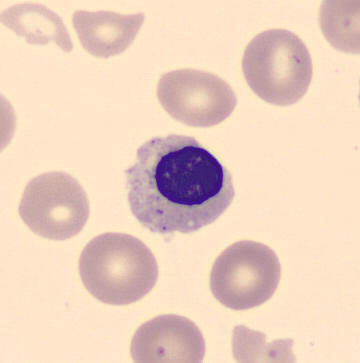 Q: Which cell type is shown here?
A: It is a normoblast.
Preparation: Peripheral blood film.